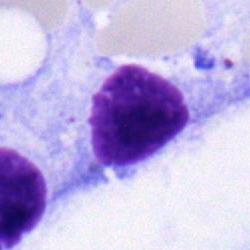

Q: What cell is this?
A: A lymphocyte.